Bone marrow aspirate smear.
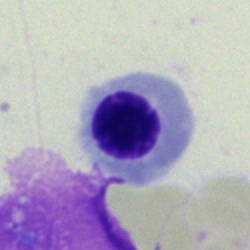

The cell shown is a normoblast.